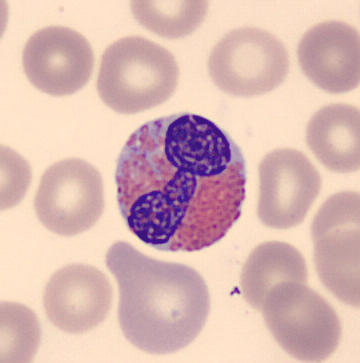
{"cell_type": "eosinophilic granulocyte"}

Acquisition: Peripheral blood film. 360×363 px.